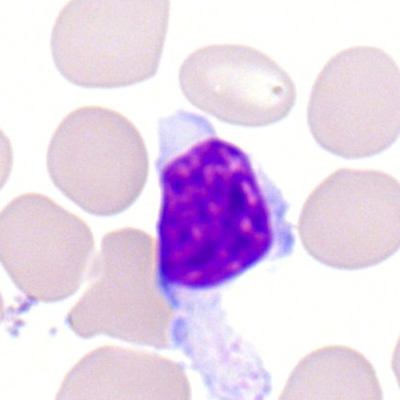
A typical lymphocyte.